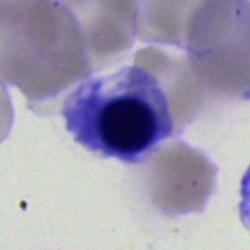This is a normoblast.